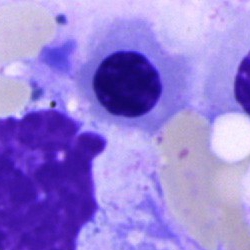
Morphology consistent with a nucleated red blood cell.